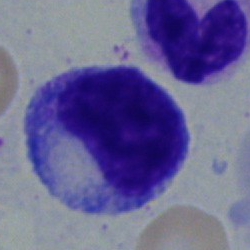
Bone marrow aspirate smear, cell at the center — myelocyte.